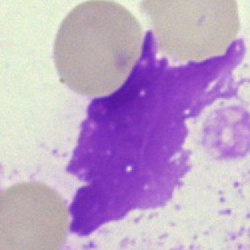Cell type = artifact.